40× oil immersion. Field centered on one cell. Bone marrow smear: 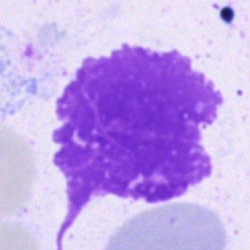
Morphology → artifact.